Single-cell crop · bone marrow aspirate smear: 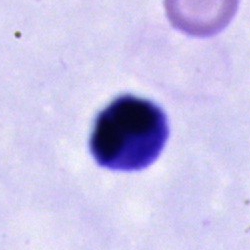

{"cell_type": "unidentifiable cell"}